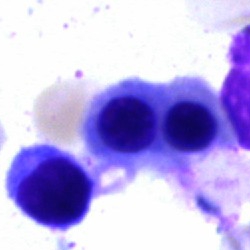The cell type is nucleated red cell.